Cropped around one cell · bone marrow smear
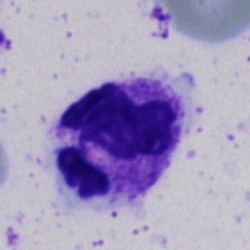Morphological class — neutrophil (segmented).